Cropped around one cell; peripheral blood smear: 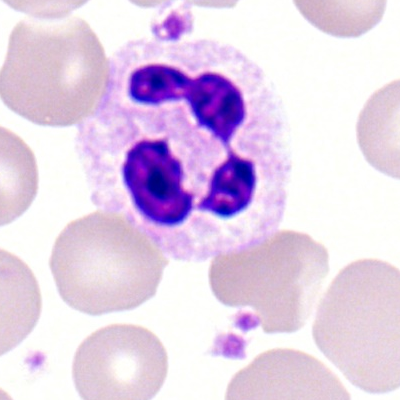Morphology — polymorphonuclear neutrophil.